Bone marrow aspirate smear · cell of interest centered in the field
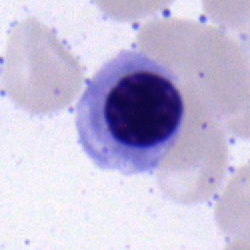

Showing an erythroblast.